Bone marrow aspirate smear; single-cell crop; MGG-stained
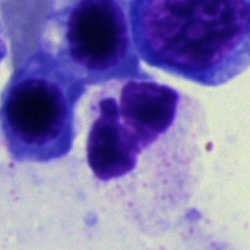
Morphology consistent with a polymorphonuclear neutrophil.